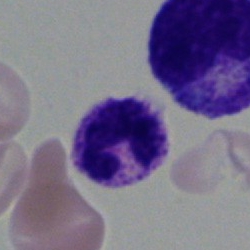

Classification — neutrophil (segmented).